Bone marrow aspirate smear; single-cell crop.
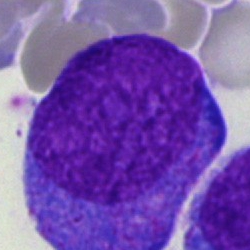 {"cell_type": "promyelocyte", "lineage": "myeloid"}